Peripheral blood smear · 100× oil immersion, 14.14 px/µm:
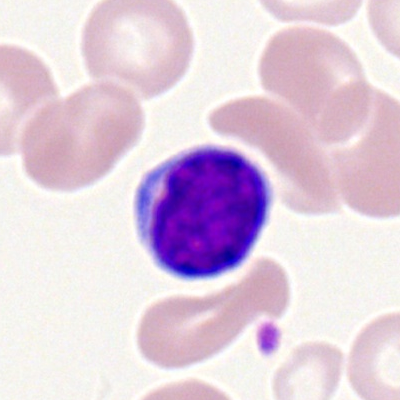 Q: Identify the cell.
A: A lymphocyte.